May-Grünwald-Giemsa stain; 40× objective, oil immersion; bone marrow aspirate smear.
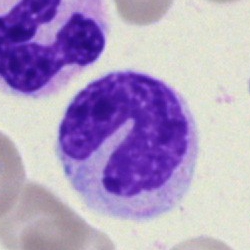Impression — neutrophil (band).